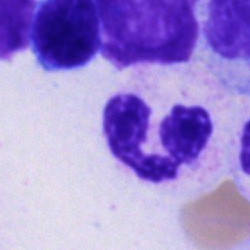

{"cell_type": "segmented neutrophil"}